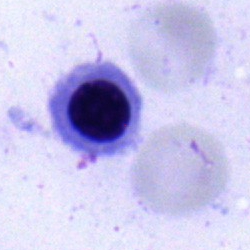 Specimen: bone marrow aspirate smear.
Cell type: erythroblast.
Lineage: erythroid.